250 by 250 pixels. Bone marrow smear. Single-cell crop
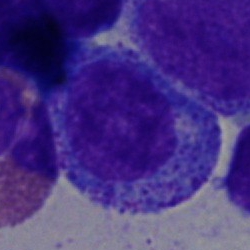Impression → progranulocyte.